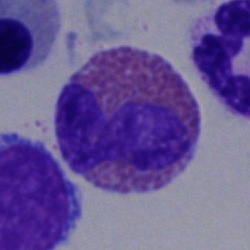 Specimen: bone marrow smear.
Morphological class: eosinophil.